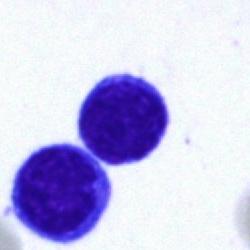
Morphology — lymphocyte.